Bone marrow aspirate smear:
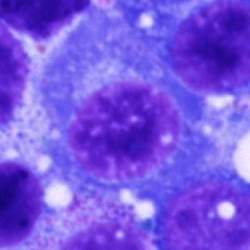 Impression — plasmacyte.